Field centered on one cell. Bone marrow smear — 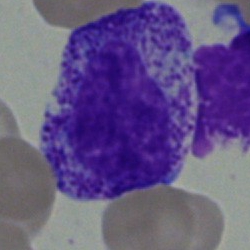
Cell at the center identified as a myelocyte.